Bone marrow aspirate smear — 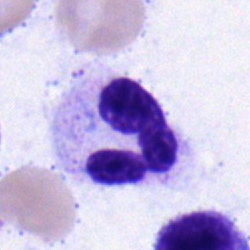
Q: Which cell type is shown here?
A: Segmented neutrophil.